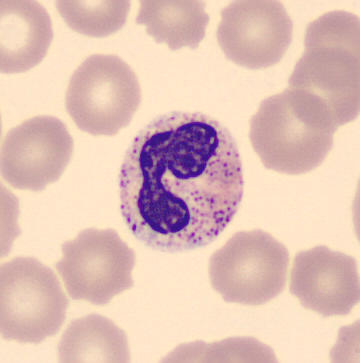
Specimen: peripheral blood film.
Cell type: band-form neutrophil.